Bone marrow aspirate smear:
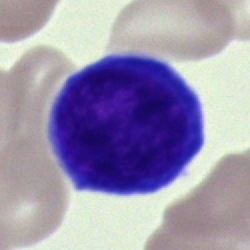

Cell = normoblast.